40× objective, oil immersion · bone marrow smear — 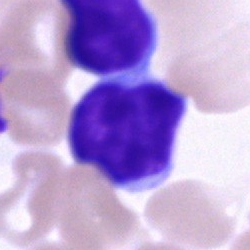 {"cell_type": "lymphocyte", "lineage": "lymphoid"}